Bone marrow smear — 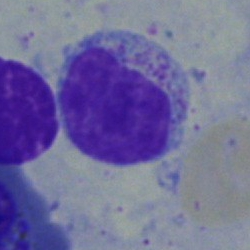
Specimen: bone marrow aspirate smear.
Cell: myelocyte.